Bone marrow aspirate smear.
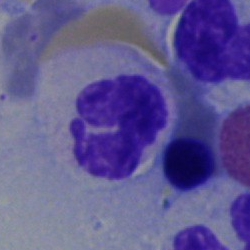
Showing a neutrophil (segmented).